Bone marrow aspirate smear:
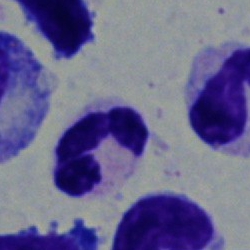 Cell at the center identified as a segmented neutrophil.